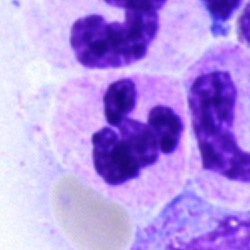Specimen: bone marrow smear.
Morphological class: segmented neutrophil.